Bone marrow smear — 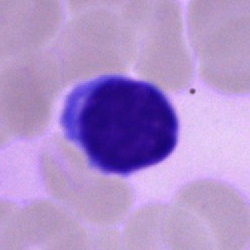
Q: Identify the cell.
A: It is a lymphocyte.